Bone marrow aspirate smear
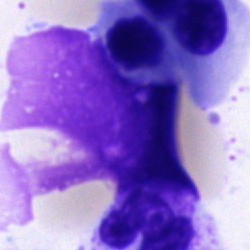

This is an artifact.